Bone marrow smear: 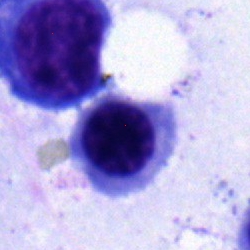 The morphological class is nucleated red cell.